Bone marrow smear.
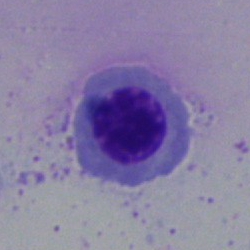
Q: What is shown here?
A: A normoblast.